Bone marrow smear: 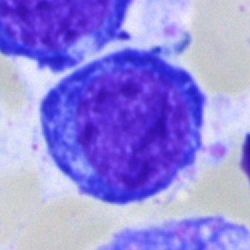

Cell = nucleated red cell.